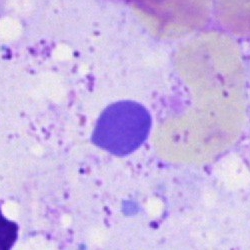
The classification is artefact.